Bone marrow smear: 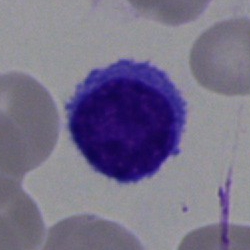 Showing a lymphocyte.